Bone marrow aspirate smear. Single-cell crop
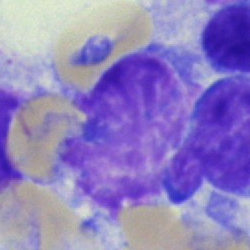

Specimen: bone marrow smear.
Cell: artifact.